Bone marrow smear · 250×250 — 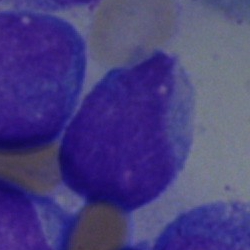

Morphology → blast.